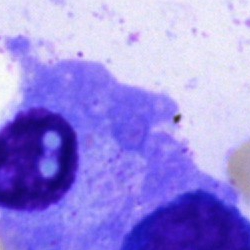

Cell — plasma cell.